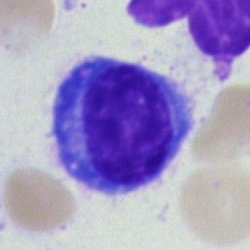Plasma cell.